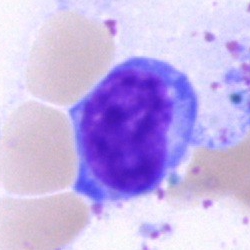
Specimen: bone marrow aspirate smear.
Cell type: lymphocyte.
Lineage: lymphoid.